Field centered on one cell · 250 by 250 pixels · bone marrow aspirate smear.
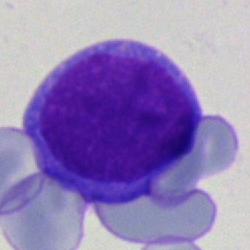 The morphological class is blast.